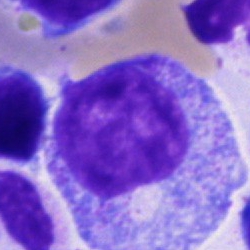Impression — promyelocyte.